Bone marrow smear — 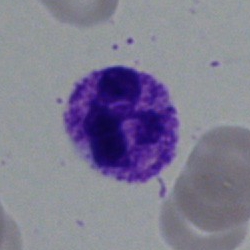Showing a neutrophil (segmented).